250×250 px; bone marrow aspirate smear:
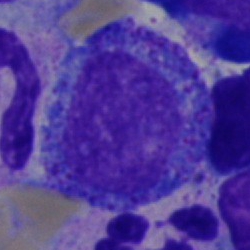

Impression → progranulocyte.